Bone marrow smear
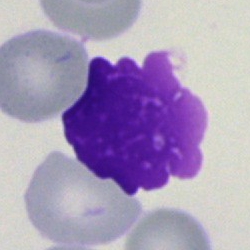The cell shown is an artefact.